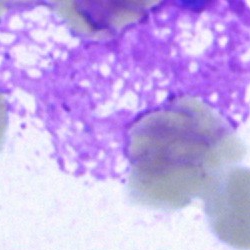
Q: What is shown here?
A: An artifact.